Brightfield microscopy, 40× oil immersion; bone marrow smear; 250×250: 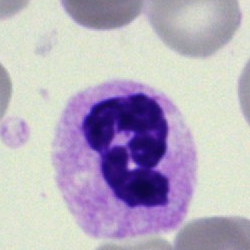
Morphology → neutrophil (segmented).